Brightfield, 40× oil-immersion objective; bone marrow smear; cell of interest centered in the field:
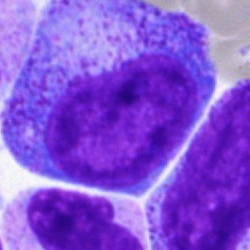

Q: What is the morphological classification of this cell?
A: This is a promyelocyte.